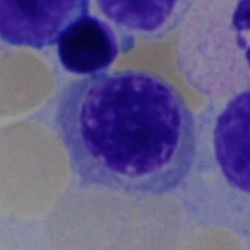

A nucleated red cell.